Bone marrow smear: 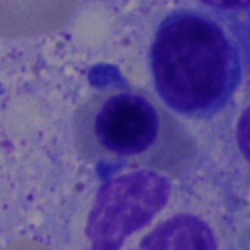This is a normoblast.